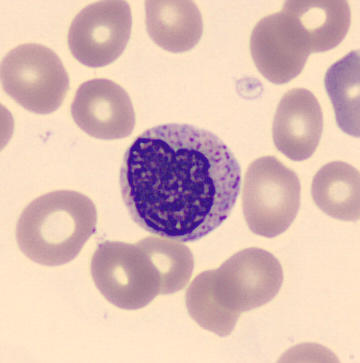 Impression — myelocyte.